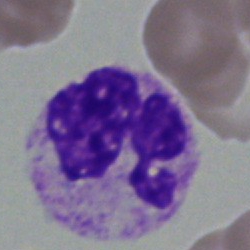

Classification — segmented neutrophil.